Bone marrow smear:
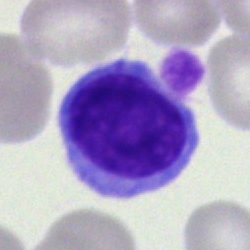

Specimen: bone marrow aspirate smear.
Classification: lymphocyte.
Lineage: lymphoid.